Bone marrow smear.
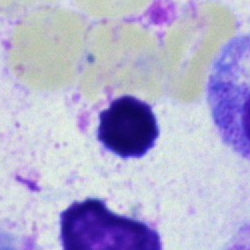An artefact.